Bone marrow aspirate smear:
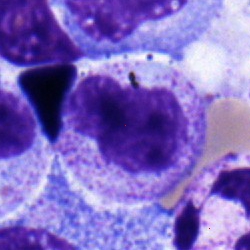 A myelocyte.